Peripheral blood smear:
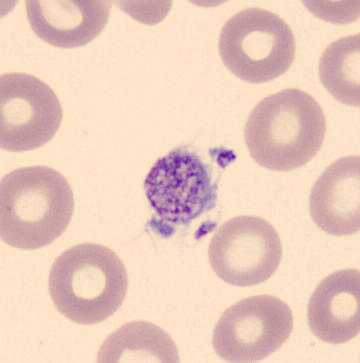The classification is platelet (thrombocyte).